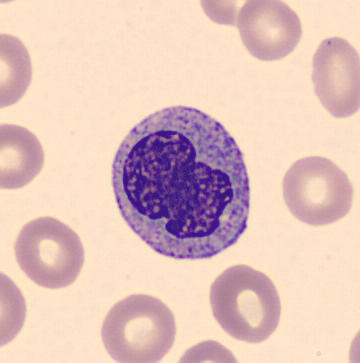Cell: metamyelocyte.